250×250 px; bone marrow smear; brightfield, 40× oil-immersion objective
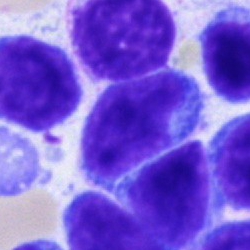

Morphology → lymphocyte.